Bone marrow smear; May-Grünwald-Giemsa stain; 250×250 px:
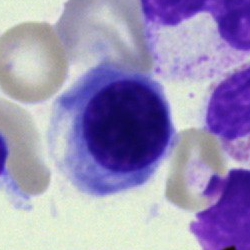
Cell type: erythroblast.